Bone marrow aspirate smear · cropped around one cell · 250 by 250 pixels:
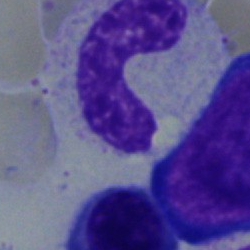{"cell_type": "band neutrophil"}